Bone marrow smear.
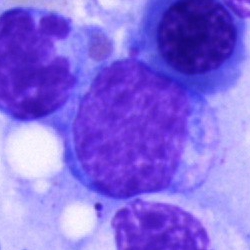 Classification: blast.